Bone marrow aspirate smear
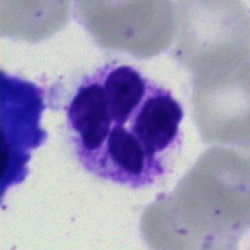

Q: What is the morphological classification of this cell?
A: This is a segmented neutrophil.